Bone marrow smear: 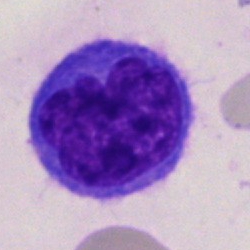Monocyte.